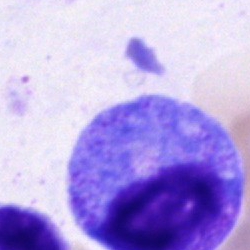Q: What type of cell is this?
A: Promyelocyte.